Cropped around one cell · bone marrow smear.
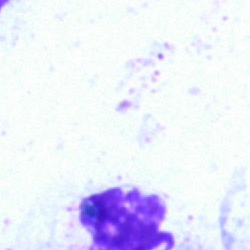

Q: What is shown here?
A: This is an artefact.